Bone marrow smear. Cell of interest centered in the field:
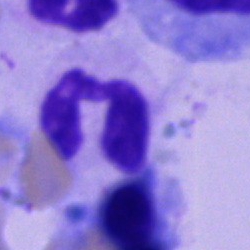

Q: What is the morphological classification of this cell?
A: This is a polymorphonuclear neutrophil.